Cropped around one cell. Bone marrow aspirate smear
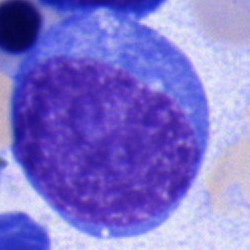Showing a blast cell.